Bone marrow aspirate smear. Cell of interest centered in the field — 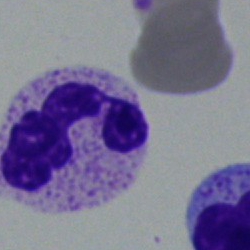

Cell: polymorphonuclear neutrophil.